Bone marrow smear · May-Grünwald-Giemsa stain
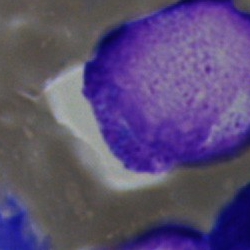
A blast cell.